Bone marrow aspirate smear. MGG-stained. 250×250.
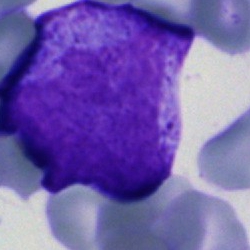Cell — blast.